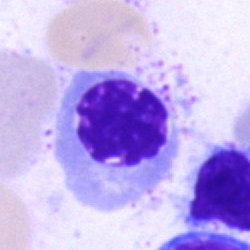 Q: Which cell type is shown here?
A: It is a nucleated red blood cell.